Bone marrow smear:
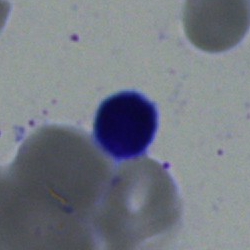 The morphological class is lymphocyte.